Bone marrow smear; Pappenheim-stained — 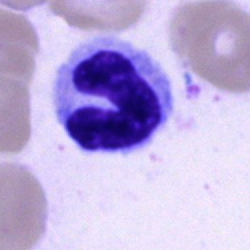Neutrophil (band).